Bone marrow smear:
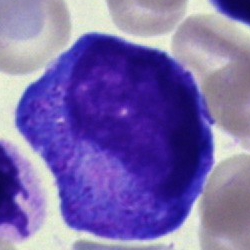Cell at the center identified as a promyelocyte.